May-Grünwald-Giemsa stain; cropped around one cell; bone marrow aspirate smear: 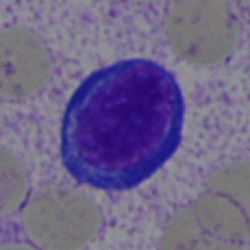 Showing a normoblast.